Brightfield microscopy, 40× oil immersion · image size 250×250 · bone marrow smear
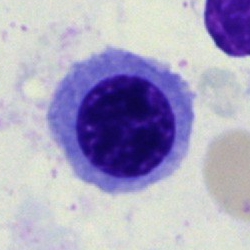

A nucleated red cell.